Bone marrow aspirate smear; single-cell crop: 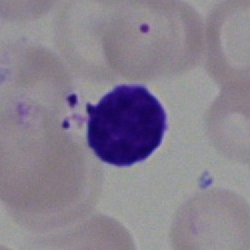 Q: Identify the cell.
A: A lymphocyte.